Bone marrow smear:
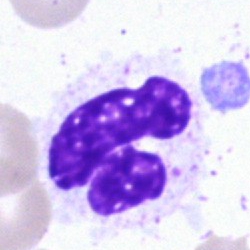

Q: Which cell type is shown here?
A: Polymorphonuclear neutrophil.